M8 digital microscope (Precipoint), 100× oil immersion; peripheral blood smear; Romanowsky stain: 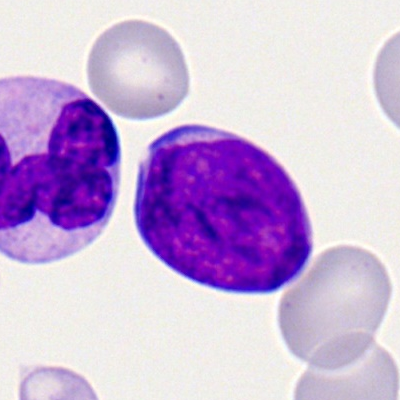
Morphology → myeloblast.